Bone marrow smear:
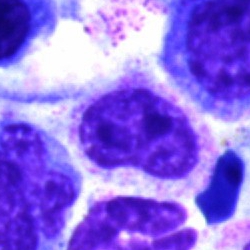

This is a metamyelocyte.